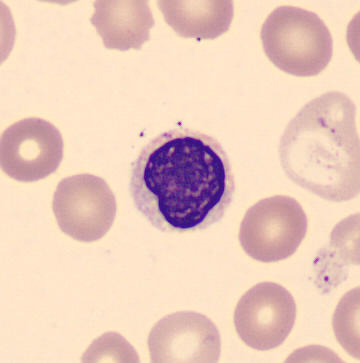 Preparation: Peripheral blood film · 360 by 363 pixels.

Cell at the center identified as an erythroblast.